Bone marrow smear
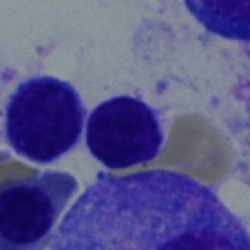Morphology consistent with a lymphocyte.